Bone marrow aspirate smear: 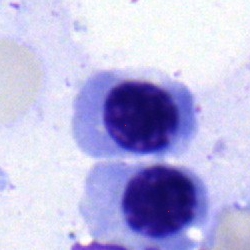Specimen: bone marrow aspirate smear.
Cell: nucleated red blood cell.
Lineage: erythroid.